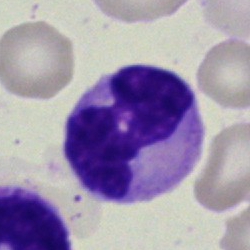 Specimen: bone marrow aspirate smear.
Cell: stab cell.
Lineage: myeloid.